Cropped around one cell. Bone marrow aspirate smear — 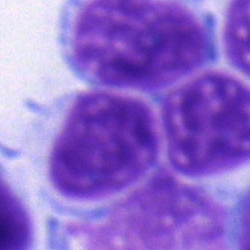Cell type: lymphocyte.